Bone marrow smear. Single-cell crop:
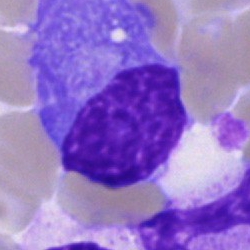
{"cell_type": "plasmacyte"}